250 by 250 pixels · 40× oil immersion · bone marrow aspirate smear
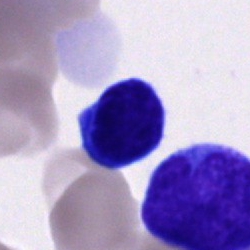

Cell at the center identified as a lymphocyte.